Bone marrow smear: 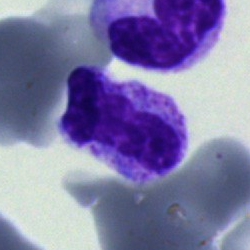

{"cell_type": "artifact"}